Bone marrow aspirate smear
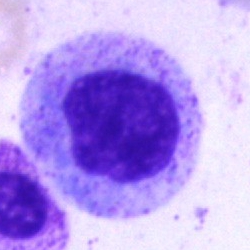
Specimen: bone marrow smear.
Cell type: progranulocyte.